Field centered on one cell; bone marrow aspirate smear: 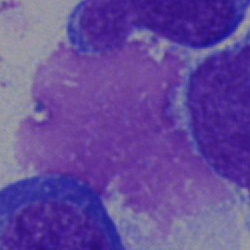An artefact.